Bone marrow smear
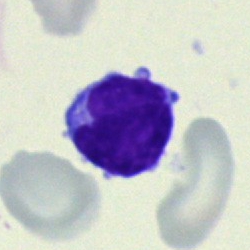
Specimen: bone marrow smear.
Cell type: lymphocyte.